Bone marrow smear
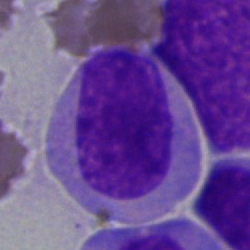 Morphological class — blast.